Bone marrow smear · image size 250×250
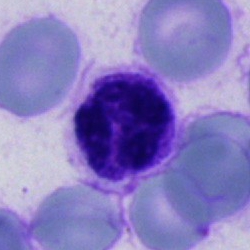 A segmented neutrophil.